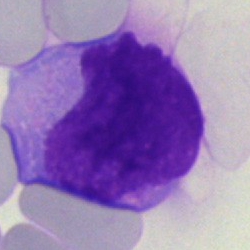
Morphology → blast.